Cell of interest centered in the field · 250×250 px · bone marrow aspirate smear:
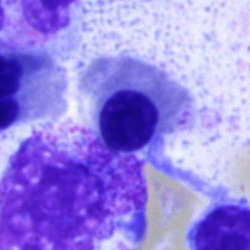 Cell — erythroblast.